Bone marrow aspirate smear: 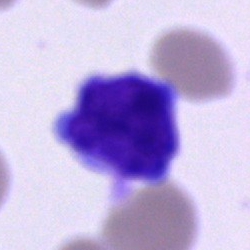

Impression → artifact.